Bone marrow aspirate smear — 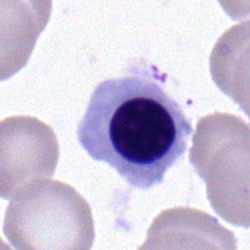
Q: Identify the cell.
A: An erythroblast.